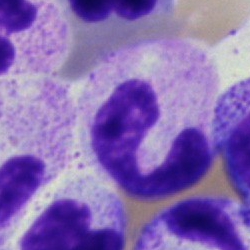

The classification is polymorphonuclear neutrophil.